Peripheral blood film. Field centered on one cell: 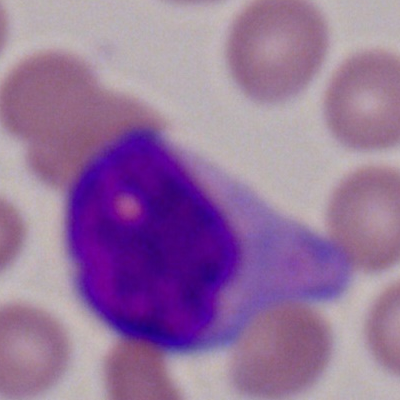 Impression — myeloblast.